Bone marrow aspirate smear
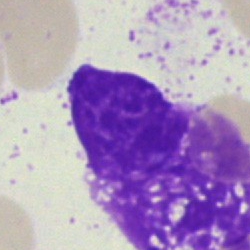Impression → artefact.